Bone marrow aspirate smear; May-Grünwald-Giemsa stain; field centered on one cell
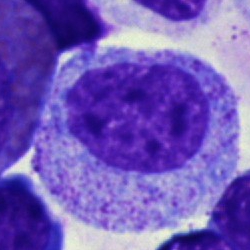This is a promyelocyte.